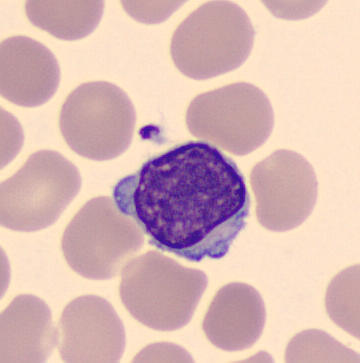

Cell at the center identified as a lymphocyte.
Peripheral blood film.